Bone marrow smear · 250 by 250 pixels.
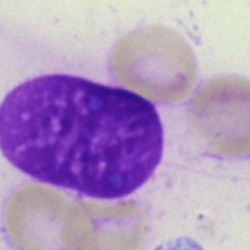
{"cell_type": "artefact"}